Cell of interest centered in the field · bone marrow smear:
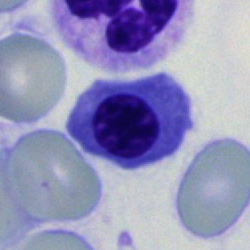

Specimen: bone marrow aspirate smear.
Cell: nucleated red cell.
Lineage: erythroid.